Peripheral blood film · brightfield, 100× oil-immersion objective:
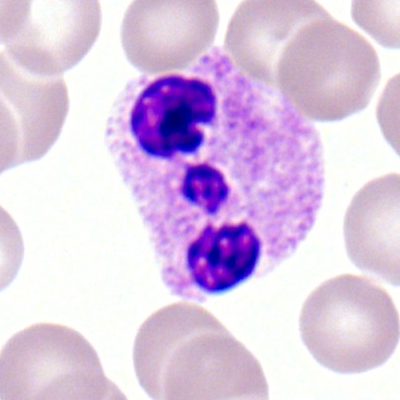
The cell shown is a polymorphonuclear neutrophil.